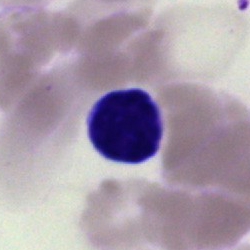Bone marrow aspirate smear, cell at the center — artifact.